Bone marrow aspirate smear: 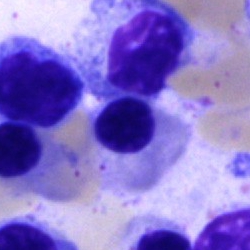
Morphology — erythroblast.